Bone marrow smear.
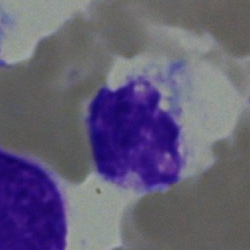 Classification: monocyte.